40× objective, oil immersion · bone marrow aspirate smear: 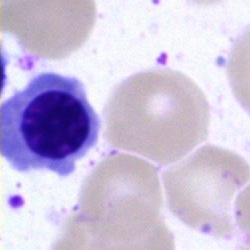 Morphological class — normoblast.